Bone marrow smear:
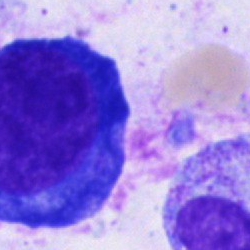

Specimen: bone marrow smear.
Cell: pronormoblast.
Lineage: erythroid.